Bone marrow aspirate smear — 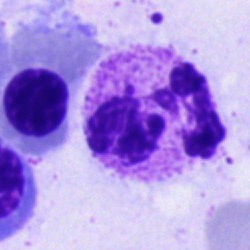
Cell = neutrophil (segmented).